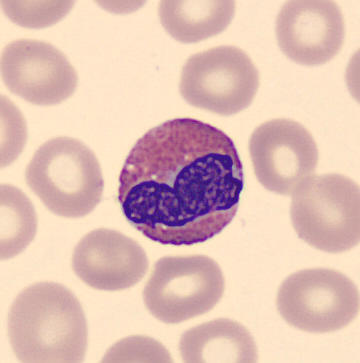
Image: Single-cell crop; automated cell imaging (CellaVision DM96); peripheral blood smear. Cell: eosinophilic granulocyte.